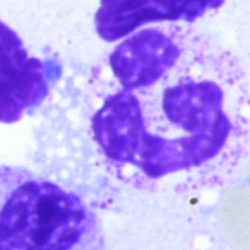 Morphology — polymorphonuclear neutrophil.